Peripheral blood film.
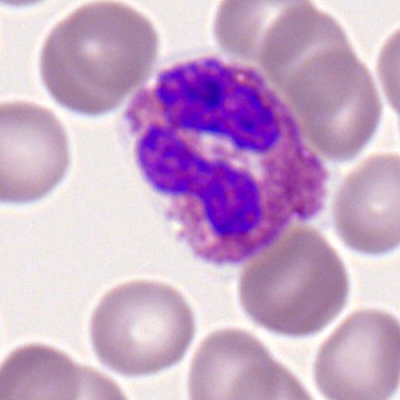 Q: What type of cell is this?
A: An eosinophil.